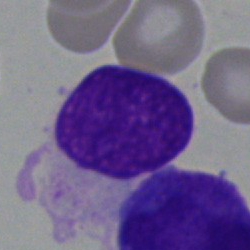Impression — artifact.